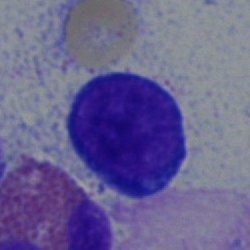 Cell at the center identified as a proerythroblast.